Bone marrow smear:
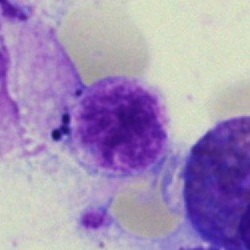 {"cell_type": "artifact"}